Bone marrow smear — 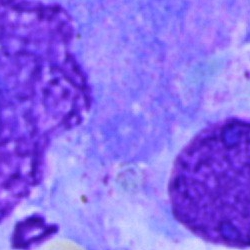Q: What is shown here?
A: An artefact.